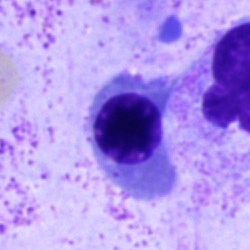 Morphological class: nucleated red cell.